Bone marrow smear.
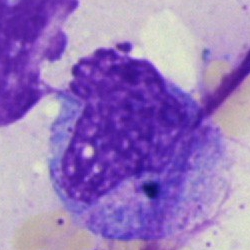 Artifact.